Cropped around one cell; MGG-stained; bone marrow smear: 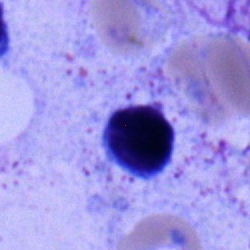
Q: What type of cell is this?
A: Lymphocyte.